40× oil immersion. Bone marrow smear
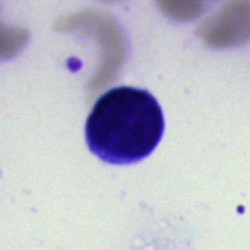 Cell — lymphocyte.